Bone marrow smear — 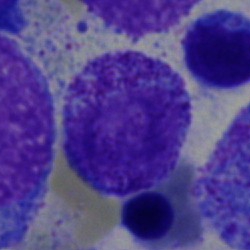

Morphological class — myelocyte.